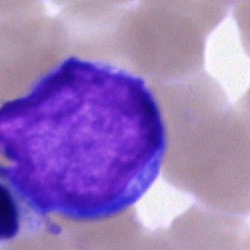

Cell = blast cell.